Single-cell crop; brightfield, 40× oil-immersion objective; bone marrow aspirate smear:
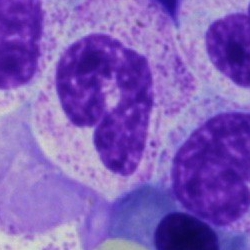

Polymorphonuclear neutrophil.